Bone marrow smear:
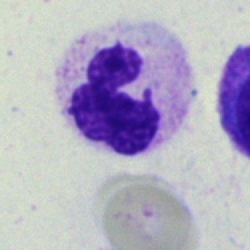 Morphological class = polymorphonuclear neutrophil.